Peripheral blood film · cropped around one cell · Romanowsky-stained.
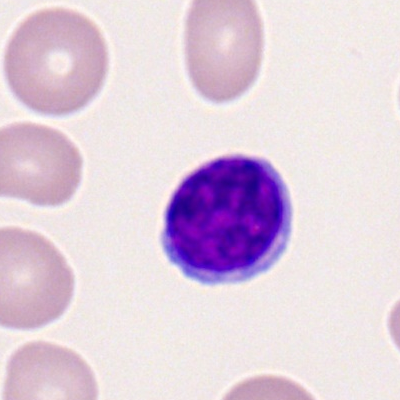 Morphology — lymphocyte.